Bone marrow smear — 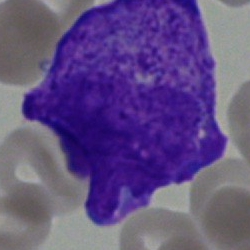

This is a blast.